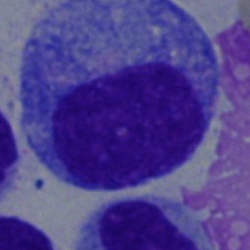

Q: Identify the cell.
A: This is a myelocyte.